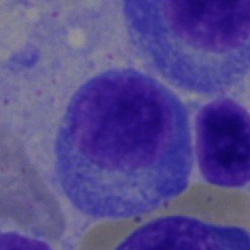 This is a plasma cell.